250 by 250 pixels; 40× objective, oil immersion; bone marrow smear — 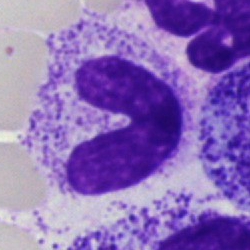 Showing a stab cell.